Bone marrow smear:
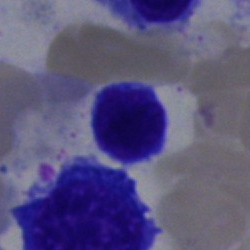

Showing a lymphocyte.